Bone marrow smear: 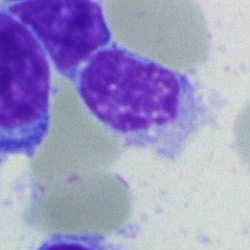 Q: What is shown here?
A: It is an artefact.